Bone marrow aspirate smear.
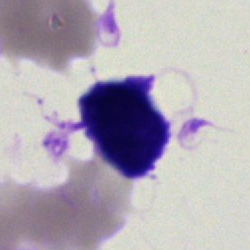 This is an artifact.